Bone marrow smear
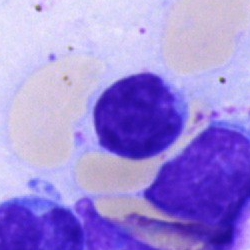 The classification is lymphocyte.